Cell of interest centered in the field; bone marrow smear; image size 250×250
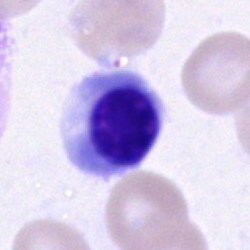
Morphological class: nucleated red cell.